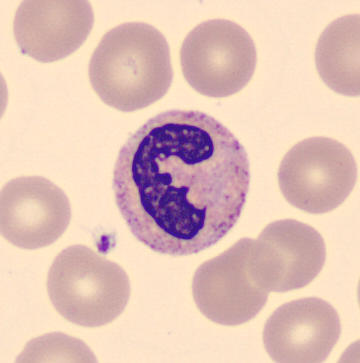

Image: May-Grünwald-Giemsa-stained. CellaVision DM96 digital cell image.

Specimen: peripheral blood film.
Classification: band neutrophil.
Lineage: myeloid.